Bone marrow smear. Brightfield microscopy, 40× oil immersion. 250×250: 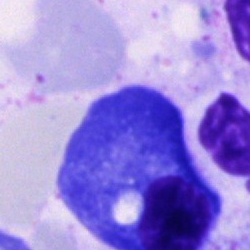 A plasmacyte.